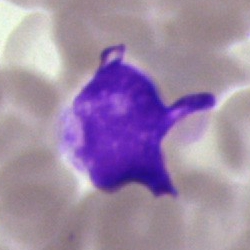
Bone marrow aspirate smear, cell at the center — artefact.